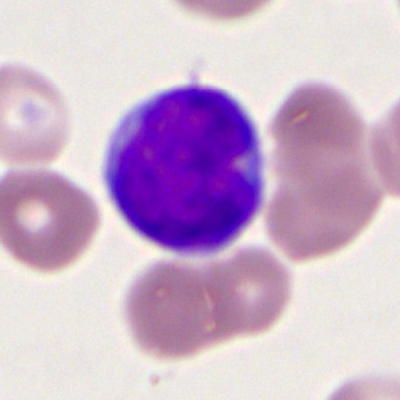 Q: Which cell type is shown here?
A: It is a myeloblast.